Bone marrow smear.
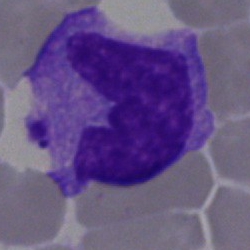

{"cell_type": "monocyte", "lineage": "myeloid"}